Bone marrow smear — 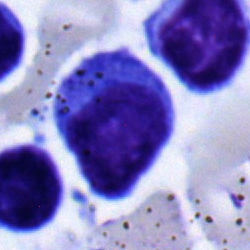 Cell = lymphocyte.